Bone marrow smear: 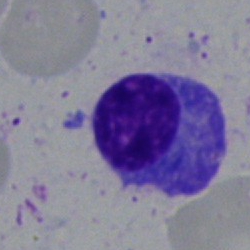Showing a plasmacyte.